Bone marrow smear. Cell of interest centered in the field: 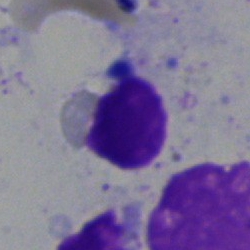
Classification = lymphocyte.